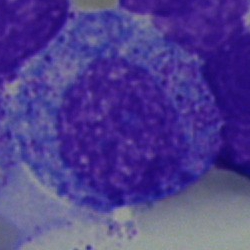 Morphology consistent with a promyelocyte.